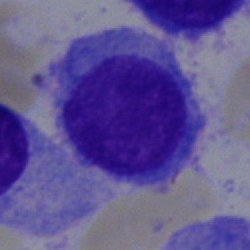 This is a plasma cell.